Bone marrow aspirate smear — 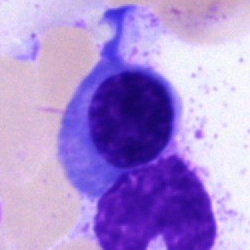Q: What is the morphological classification of this cell?
A: Erythroblast.